Brightfield microscopy, 40× oil immersion · bone marrow aspirate smear.
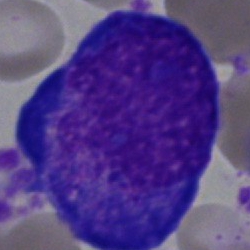Impression — proerythroblast.